Cell of interest centered in the field. Bone marrow smear
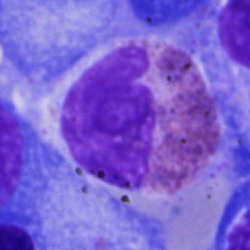An eosinophil.